Bone marrow aspirate smear: 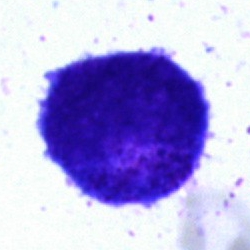Q: Identify the cell.
A: Promyelocyte.